Bone marrow aspirate smear
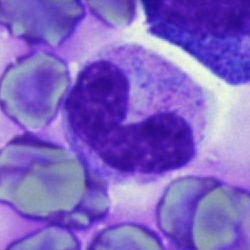 Q: Identify the cell.
A: It is a band-form neutrophil.